Single-cell crop; bone marrow smear; 250×250 px — 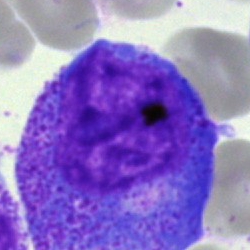Specimen: bone marrow smear.
Cell type: promyelocyte.